Bone marrow smear. Brightfield, 40× oil-immersion objective — 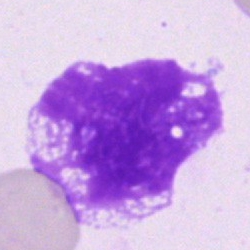
Specimen: bone marrow aspirate smear.
Classification: artefact.